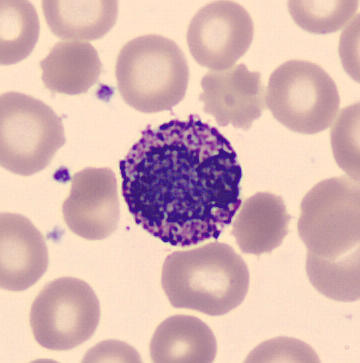

Specimen: peripheral blood film.
Morphological class: basophil.
Lineage: myeloid.
360×363 px.